Bone marrow aspirate smear · field centered on one cell.
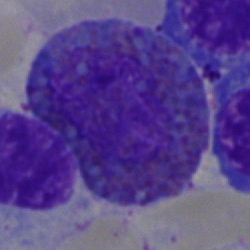 Impression — eosinophil.